May-Grünwald-Giemsa stain · bone marrow aspirate smear.
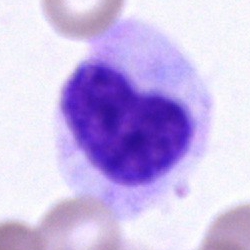Cell — unidentifiable cell.